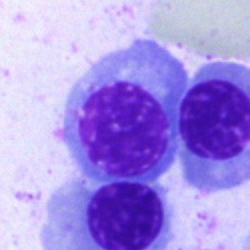

Single-cell crop from a bone marrow smear: erythroblast.